40× objective, oil immersion; bone marrow aspirate smear: 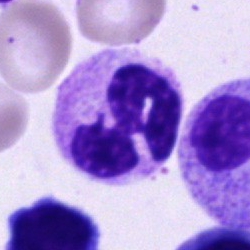The classification is segmented neutrophil.